Peripheral blood film; single-cell crop; 400 by 400 pixels
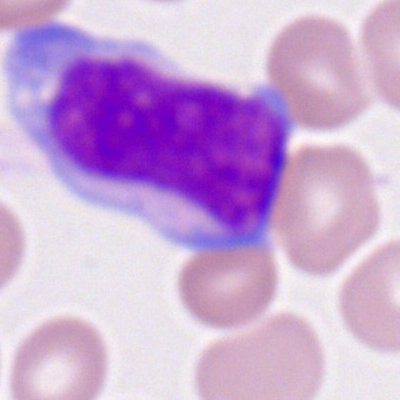Cell type — myeloid blast.